Bone marrow smear · MGG-stained:
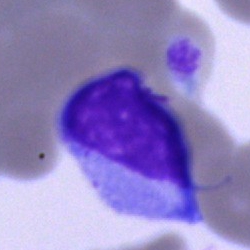The cell shown is a lymphocyte.